Image size 250×250; bone marrow aspirate smear
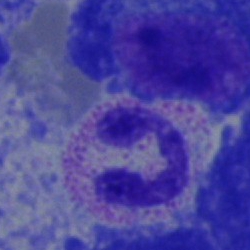Specimen: bone marrow smear.
Classification: segmented neutrophil.
Lineage: myeloid.